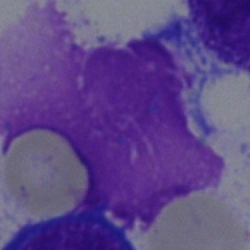

Morphology consistent with an artefact.